250×250 · 40× objective, oil immersion · bone marrow aspirate smear — 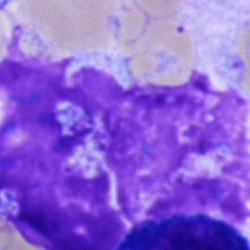
Morphology → artefact.